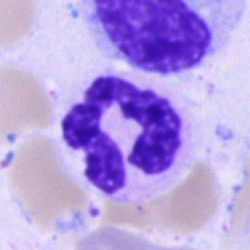 {"cell_type": "segmented neutrophil"}